Bone marrow aspirate smear; brightfield microscopy, 40× oil immersion: 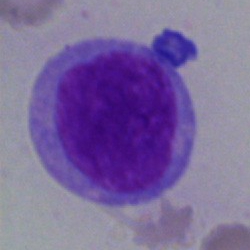The classification is blast cell.